Bone marrow smear:
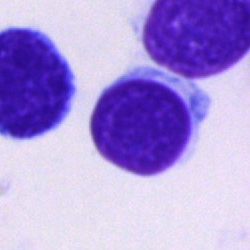

Morphological class = lymphocyte.